Bone marrow smear · May-Grünwald-Giemsa stain:
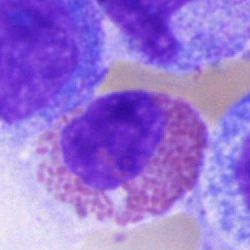Specimen: bone marrow smear.
Classification: eosinophilic granulocyte.
Lineage: myeloid.